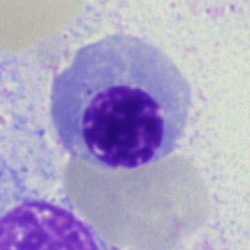
Q: What is the morphological classification of this cell?
A: Erythroblast.